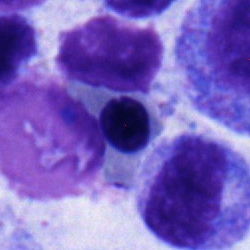Cell at the center identified as an erythroblast.